Bone marrow smear · 250 by 250 pixels:
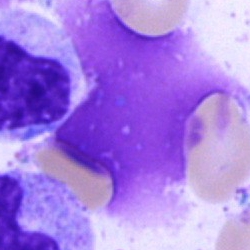This is an artefact.